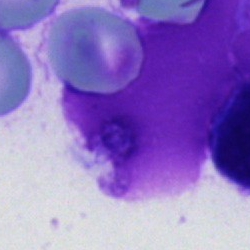
Morphology consistent with an artifact.